Bone marrow smear
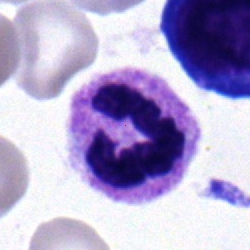

Cell = segmented neutrophil.